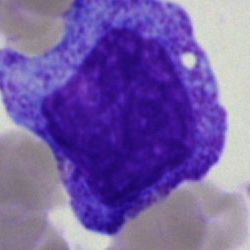Impression → progranulocyte.